Bone marrow smear: 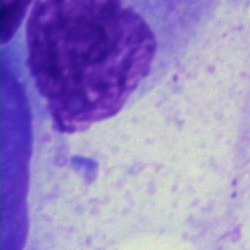

Q: What is shown here?
A: Artifact.